Bone marrow aspirate smear — 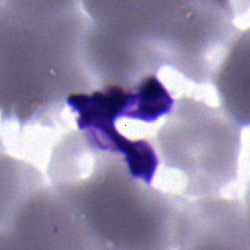

This is a neutrophil (segmented).